Bone marrow aspirate smear.
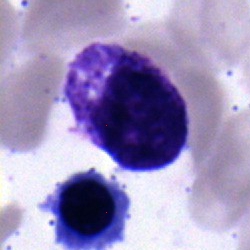 Cell at the center identified as a myelocyte.